Brightfield microscopy, 40× oil immersion · bone marrow aspirate smear
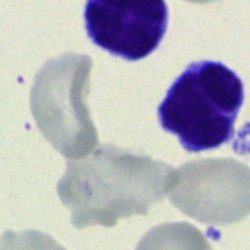
This is a lymphocyte.